Bone marrow smear — 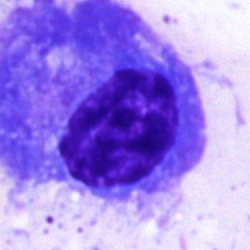

The cell shown is a plasmacyte.